Bone marrow aspirate smear · field centered on one cell · MGG-stained:
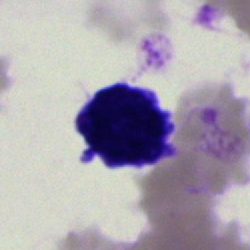Cell type — artifact.